Bone marrow smear.
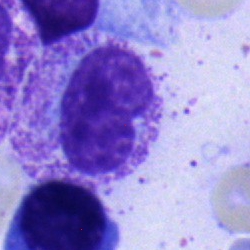
Classification: metamyelocyte.